Bone marrow aspirate smear: 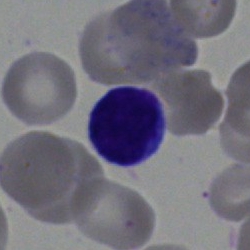
Q: What cell is this?
A: A lymphocyte.